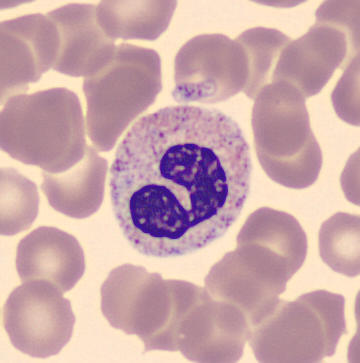
Q: What is this?
A: It is a neutrophil (band).
Image: Peripheral blood film.